Bone marrow smear:
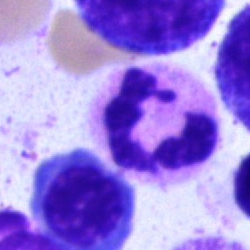 Morphology consistent with a neutrophil (segmented).